Bone marrow aspirate smear. MGG-stained — 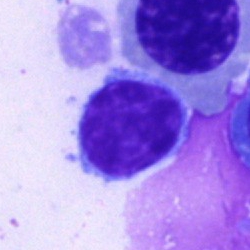
A lymphocyte.